Bone marrow smear. Single-cell crop
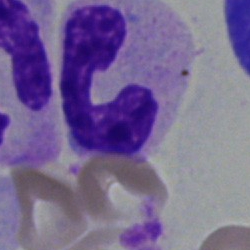Cell type = segmented neutrophil.